Bone marrow smear:
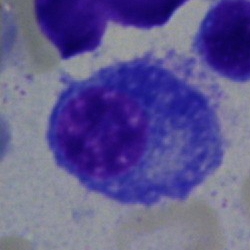 Cell = plasmacyte.